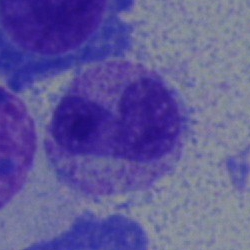

Morphological class — band neutrophil.